Bone marrow aspirate smear; field centered on one cell: 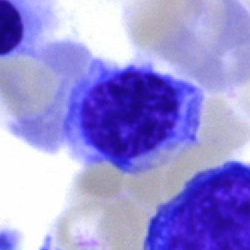

Q: What is shown here?
A: This is a nucleated red cell.